Bone marrow aspirate smear.
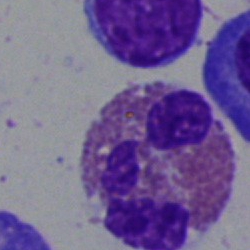
Cell at the center identified as an eosinophilic granulocyte.